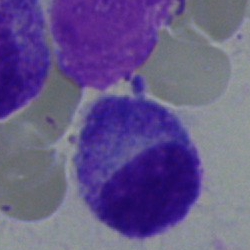Specimen: bone marrow aspirate smear.
Classification: myelocyte.
Lineage: myeloid.